Cropped around one cell; bone marrow aspirate smear; brightfield microscopy, 40× oil immersion.
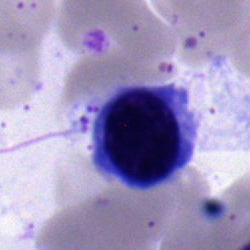 This is a nucleated red cell.